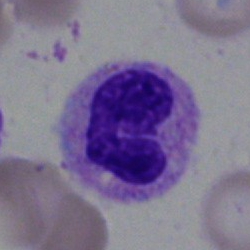Specimen: bone marrow aspirate smear.
Cell: polymorphonuclear neutrophil.